Peripheral blood film: 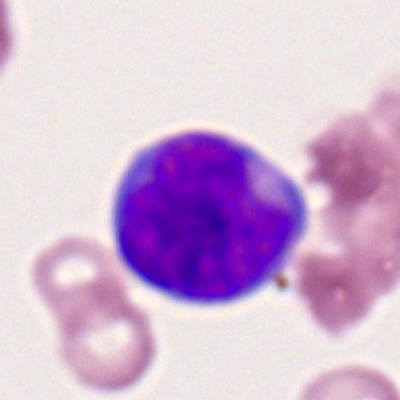 Classification: myeloid blast.